Bone marrow aspirate smear. 250×250 px — 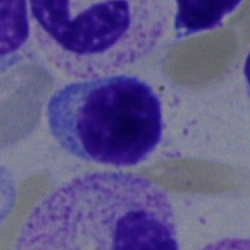
Morphology — lymphocyte.